Bone marrow aspirate smear; cell of interest centered in the field; 250×250.
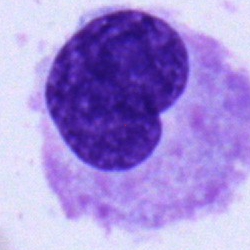 A metamyelocyte.